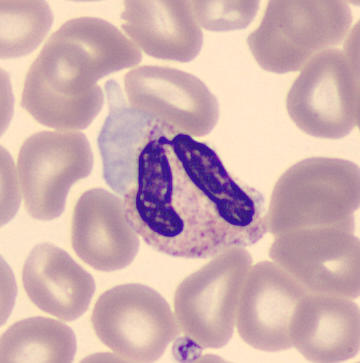
Image: Peripheral blood smear. Cell at the center identified as a polymorphonuclear neutrophil.